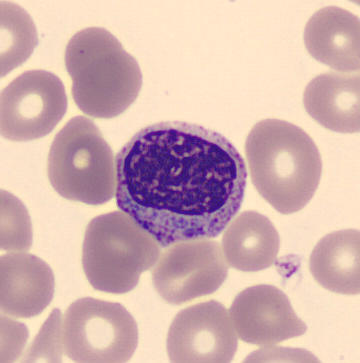
Morphology — myelocyte. Preparation: Peripheral blood smear.